May-Grünwald-Giemsa stain. Bone marrow smear.
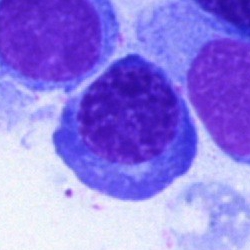 Cell = normoblast.